Peripheral blood smear. Image size 400×400. Brightfield, 100× oil-immersion objective.
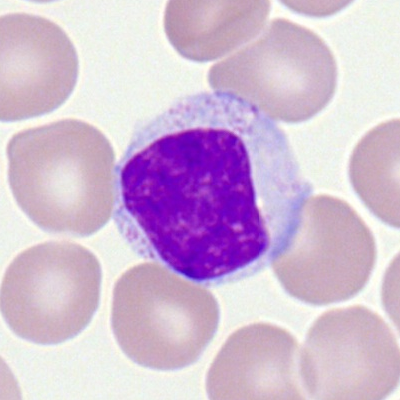Impression → lymphocyte.